Brightfield microscopy, 40× oil immersion; Pappenheim-stained; bone marrow aspirate smear: 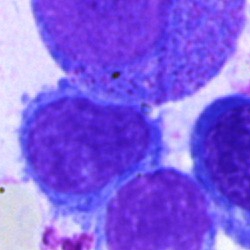
Cell at the center identified as a lymphocyte.